Bone marrow smear — 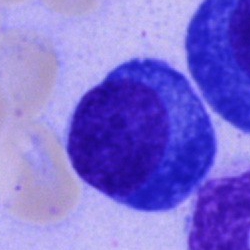 A plasmacyte.